250×250 px · bone marrow aspirate smear.
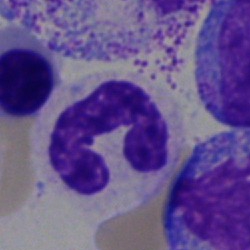

A polymorphonuclear neutrophil.